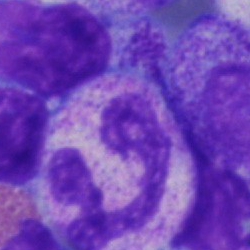Morphology consistent with a segmented neutrophil.